Bone marrow smear. May-Grünwald-Giemsa stain. Image size 250×250: 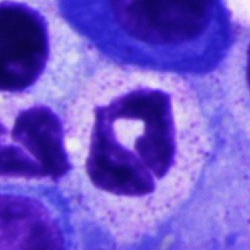 Morphology consistent with a polymorphonuclear neutrophil.